Bone marrow smear.
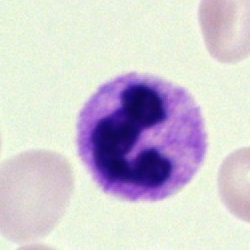A segmented neutrophil.